Image size 250×250 · bone marrow smear: 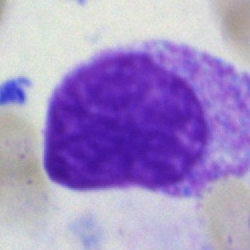Cell = myelocyte.